Image size 250×250; single-cell crop; bone marrow aspirate smear:
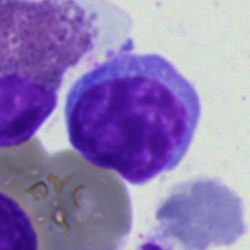 Cell at the center identified as a lymphocyte.